Bone marrow aspirate smear · field centered on one cell · 250 by 250 pixels.
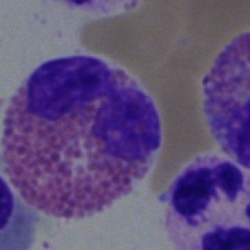

Classification = eosinophil.